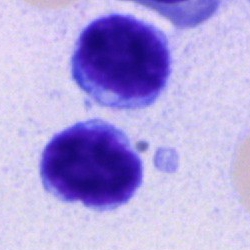

The cell is lymphocyte.